Bone marrow aspirate smear:
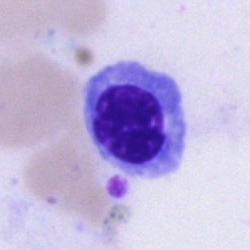 Showing a normoblast.